Cell of interest centered in the field. 40× oil immersion. Bone marrow smear
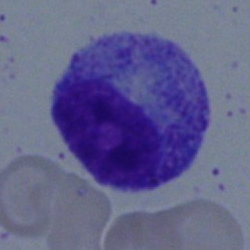 Myelocyte.